Bone marrow aspirate smear: 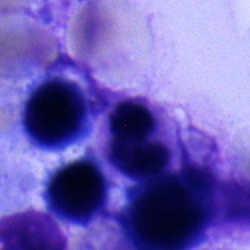

Specimen: bone marrow aspirate smear.
Cell type: segmented neutrophil.
Lineage: myeloid.